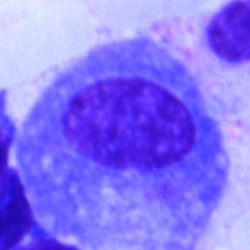
Bone marrow aspirate smear, cell at the center — plasma cell.